Bone marrow aspirate smear — 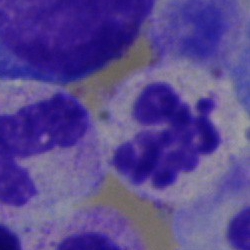
Morphology consistent with a segmented neutrophil.